Peripheral blood film; 400×400 — 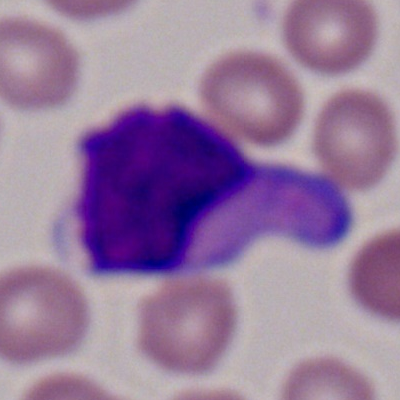

The classification is myeloblast.